Bone marrow aspirate smear · 250×250:
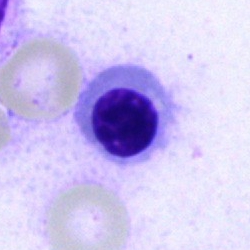Classification: erythroblast.